Bone marrow aspirate smear: 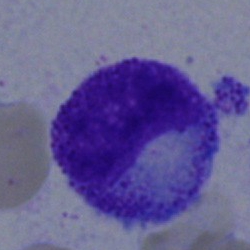
Q: What is shown here?
A: Metamyelocyte.